Bone marrow aspirate smear
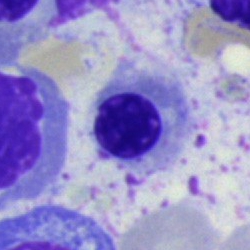 Impression → nucleated red blood cell.